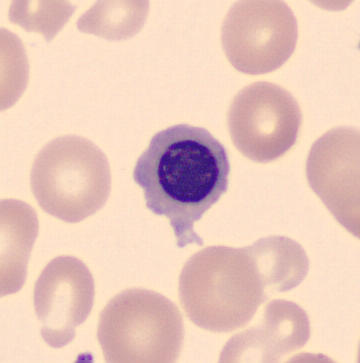Morphological class = normoblast.
Preparation: Peripheral blood film.